Bone marrow smear. May-Grünwald-Giemsa/Pappenheim stain
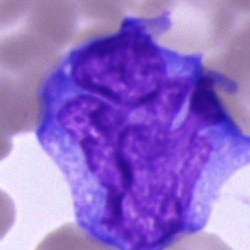
Q: What is shown here?
A: It is a monocyte.